Peripheral blood smear; CellaVision DM96 digital cell image.
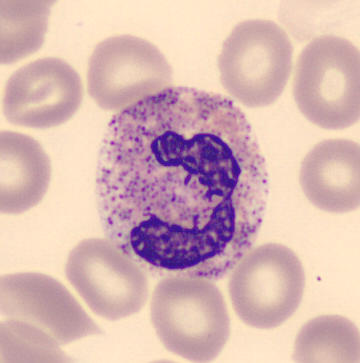The morphological class is neutrophil (segmented).